Cropped around one cell · bone marrow aspirate smear · 250×250: 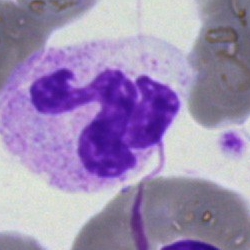 Specimen: bone marrow aspirate smear.
Morphological class: neutrophil (segmented).
Lineage: myeloid.